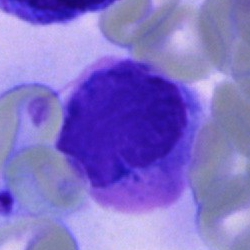

Bone marrow aspirate smear, cell at the center — artifact.